Bone marrow smear — 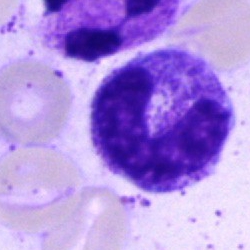 Specimen: bone marrow smear.
Classification: stab cell.
Lineage: myeloid.